Bone marrow smear: 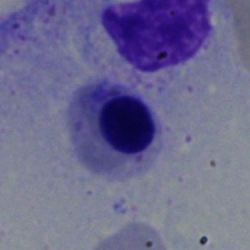

Specimen: bone marrow aspirate smear.
Morphological class: nucleated red blood cell.
Lineage: erythroid.